Image size 250×250; bone marrow smear
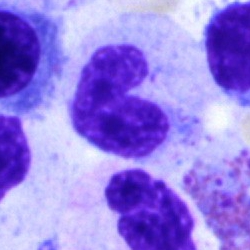
Specimen: bone marrow aspirate smear.
Cell: band neutrophil.
Lineage: myeloid.